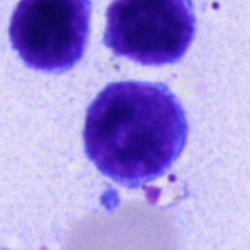Morphological class = lymphocyte.